Brightfield, 40× oil-immersion objective · bone marrow aspirate smear
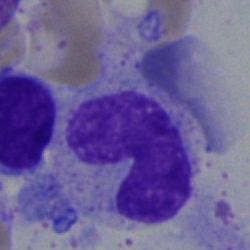 The cell type is band-form neutrophil.